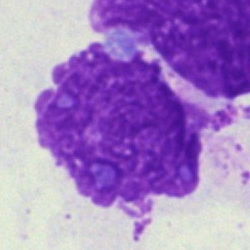Impression → artifact.